Pappenheim-stained. Bone marrow smear. Cropped around one cell.
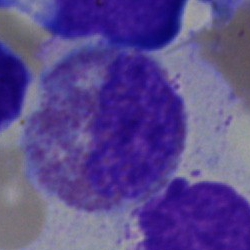
Q: What cell is this?
A: This is an eosinophil.